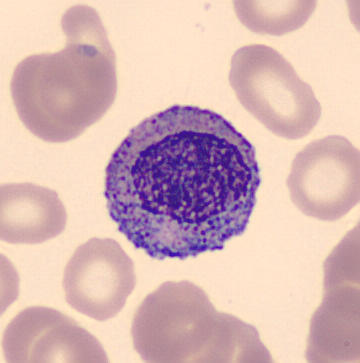 From a peripheral blood smear: a myelocyte.